400×400. Romanowsky-stained. Peripheral blood smear
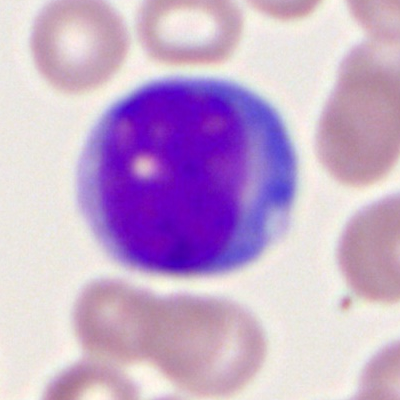 Showing a myeloblast.